Bone marrow aspirate smear · single-cell crop.
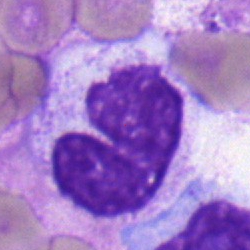A neutrophil (band).